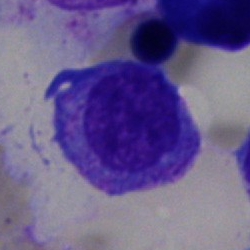

Cell: blast cell.